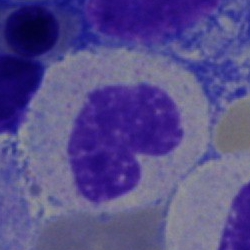
Classification — band-form neutrophil.